Bone marrow aspirate smear:
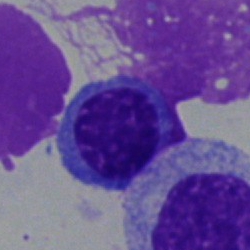 Cell at the center identified as a normoblast.